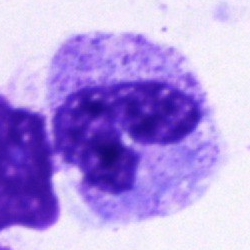

Morphological class = neutrophil (segmented).